Field centered on one cell · bone marrow aspirate smear:
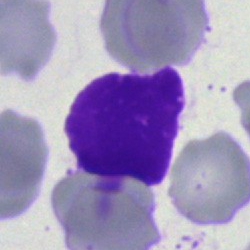
Specimen: bone marrow aspirate smear.
Cell type: artifact.